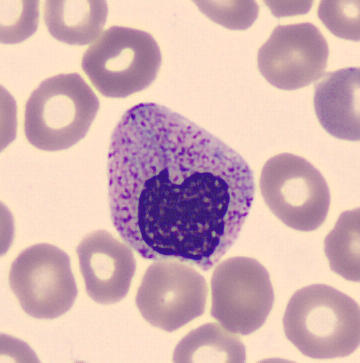 Identified as a metamyelocyte.

Acquisition: Peripheral blood smear.